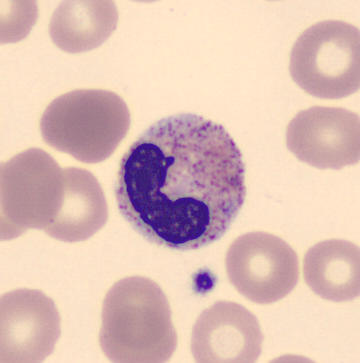 Specimen: peripheral blood film.
Cell type: band neutrophil.
Lineage: myeloid.